Single-cell crop. Peripheral blood film
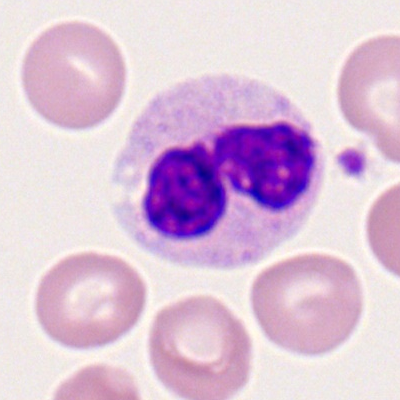

This is a segmented neutrophil.